Bone marrow aspirate smear: 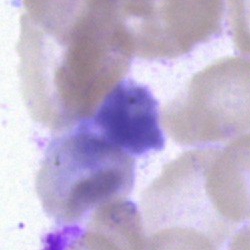

The cell type is artifact.